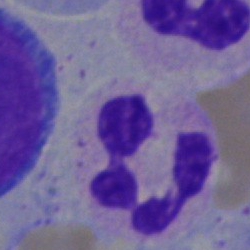

Q: What is the morphological classification of this cell?
A: A polymorphonuclear neutrophil.